Bone marrow aspirate smear — 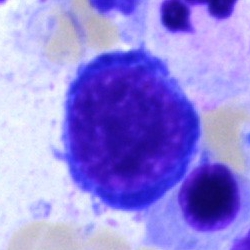

Morphology consistent with a nucleated red blood cell.